Bone marrow smear. 40× objective, oil immersion
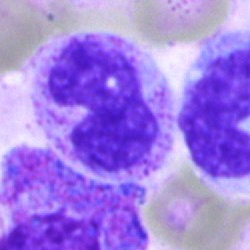Q: What cell is this?
A: This is a segmented neutrophil.